Single-cell crop. May-Grünwald-Giemsa/Pappenheim stain. Bone marrow aspirate smear: 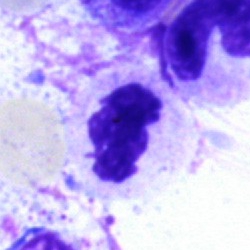Q: What cell is this?
A: This is a neutrophil (segmented).